Brightfield microscopy, 40× oil immersion. Bone marrow aspirate smear
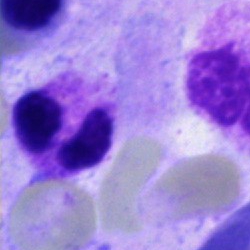 Showing a polymorphonuclear neutrophil.